Bone marrow aspirate smear
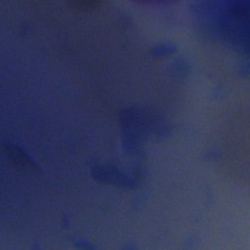

Classification = artefact.